Bone marrow smear — 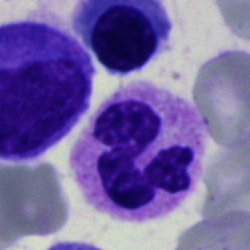

Morphological class = neutrophil (segmented).